Bone marrow aspirate smear — 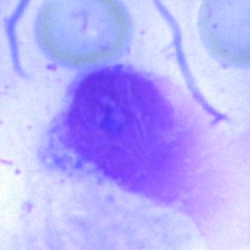

Cell: artifact.